Bone marrow aspirate smear:
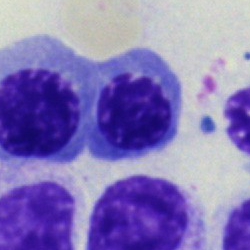Cell — nucleated red blood cell.